Peripheral blood smear · 100× objective, oil immersion · single-cell crop:
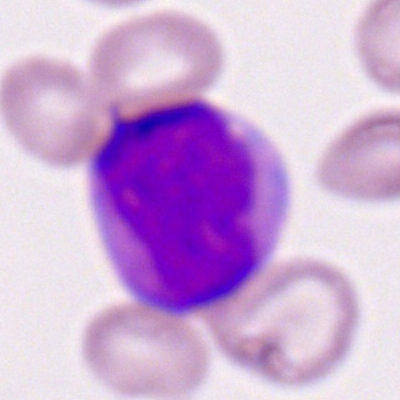

Morphology → neutrophil (segmented).